Field centered on one cell. Bone marrow aspirate smear:
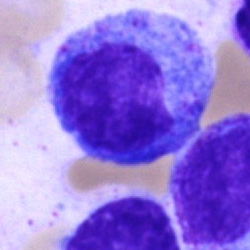
The cell shown is a progranulocyte.